Bone marrow aspirate smear — 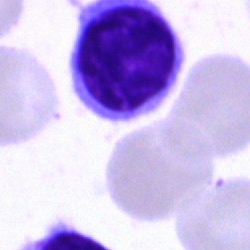Morphological class = lymphocyte.